Bone marrow smear
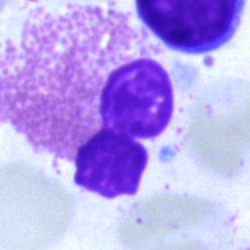 Q: What type of cell is this?
A: Eosinophilic granulocyte.